Bone marrow aspirate smear
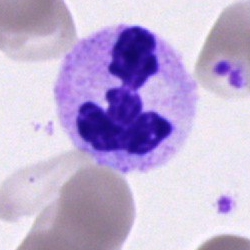 Classification — polymorphonuclear neutrophil.